Bone marrow smear: 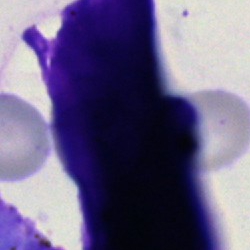

Morphology consistent with an artefact.